Bone marrow aspirate smear · image size 250×250 — 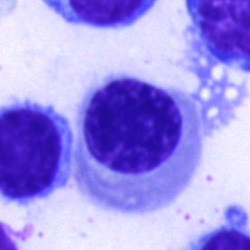

The cell shown is a normoblast.